Bone marrow smear — 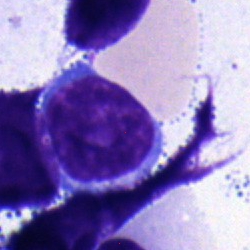

Cell — lymphocyte.